Bone marrow smear. 250×250 px. Field centered on one cell: 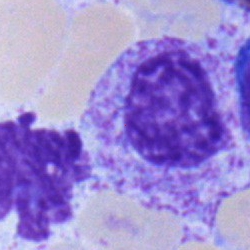Q: What type of cell is this?
A: Myelocyte.